Bone marrow smear: 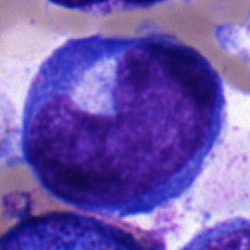Morphology consistent with a blast cell.